Bone marrow aspirate smear · single-cell crop.
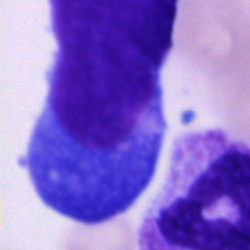Specimen: bone marrow aspirate smear.
Cell: unidentifiable cell.